Bone marrow aspirate smear.
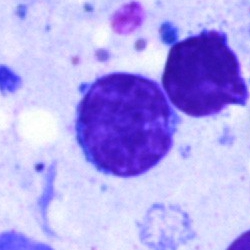
Impression — lymphocyte.